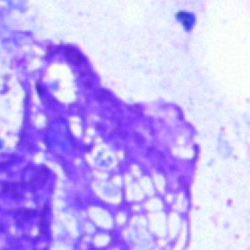 Specimen: bone marrow smear.
Classification: artefact.